Image size 250×250. Bone marrow aspirate smear. Brightfield, 40× oil-immersion objective: 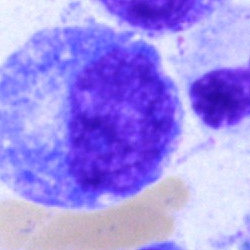
Specimen: bone marrow smear.
Cell: promyelocyte.
Lineage: myeloid.